Bone marrow aspirate smear — 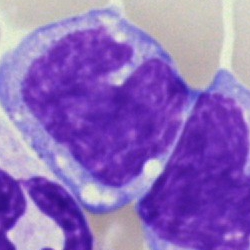
A monocyte.